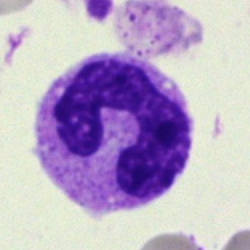

Specimen: bone marrow smear.
Morphological class: polymorphonuclear neutrophil.